Bone marrow smear. Cell of interest centered in the field: 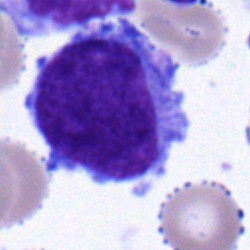
Impression → lymphocyte.